Bone marrow smear — 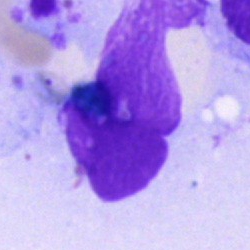 The morphological class is artefact.